Bone marrow smear · brightfield microscopy, 40× oil immersion.
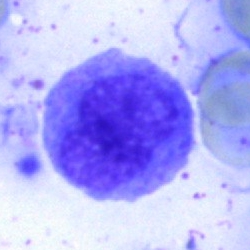
Specimen: bone marrow smear.
Morphological class: unidentifiable cell.